Bone marrow smear · 250×250 · cell of interest centered in the field
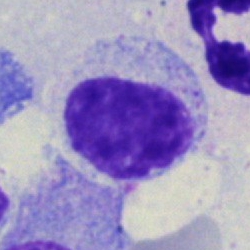

Morphology → myelocyte.